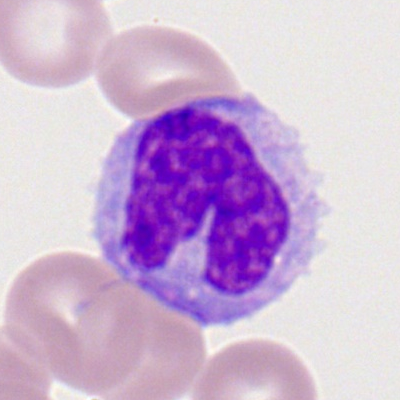 Specimen: peripheral blood smear.
Morphological class: monocyte.
Lineage: myeloid.